Bone marrow smear.
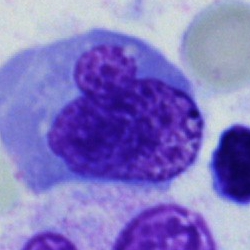

Cell type = normoblast.